Bone marrow smear
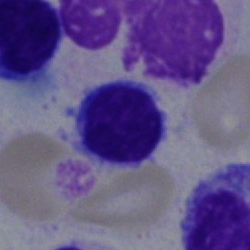 The classification is lymphocyte.